Peripheral blood smear; Romanowsky-type stain: 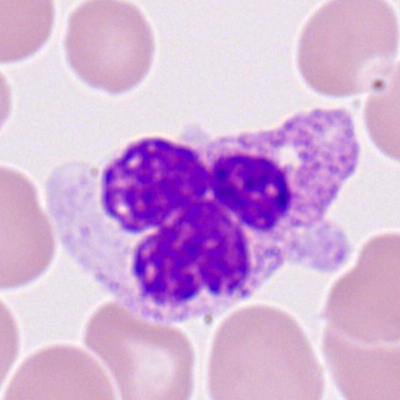
{"cell_type": "monocyte"}